Bone marrow aspirate smear.
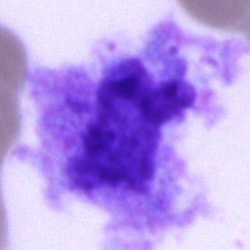 Morphology → artefact.